Bone marrow smear: 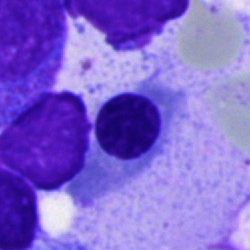The cell is normoblast.